Cropped around one cell. Image size 250×250. Bone marrow aspirate smear: 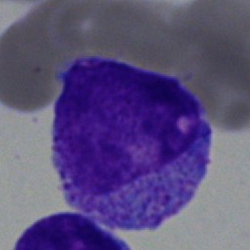
Specimen: bone marrow smear.
Classification: promyelocyte.
Lineage: myeloid.